Bone marrow smear: 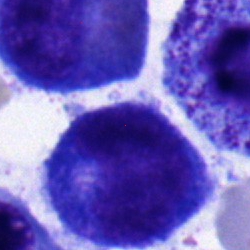
Q: What cell is this?
A: A progranulocyte.